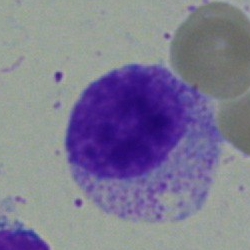 {"cell_type": "myelocyte", "lineage": "myeloid"}